Brightfield, 100× oil-immersion objective. Field centered on one cell. Peripheral blood film.
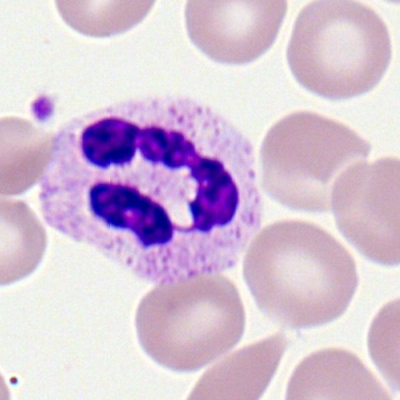
Morphological class — segmented neutrophil.